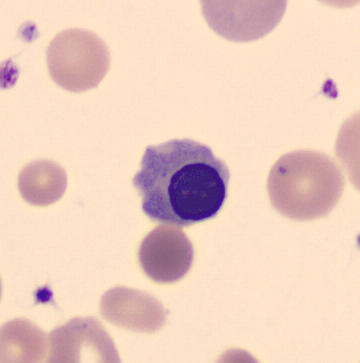
Morphology → nucleated red blood cell.